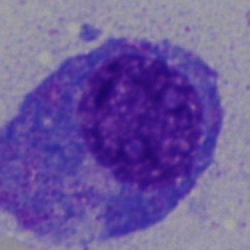 Q: What is shown here?
A: A promyelocyte.